Bone marrow smear: 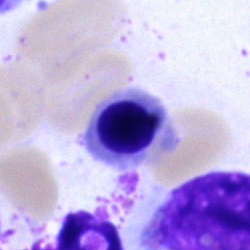Specimen: bone marrow aspirate smear.
Classification: normoblast.
Lineage: erythroid.